Bone marrow aspirate smear · 40× oil immersion · single-cell crop — 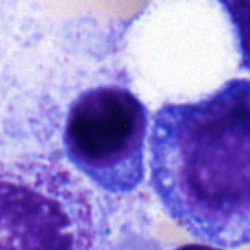
Q: What cell is this?
A: A lymphocyte.